Bone marrow smear:
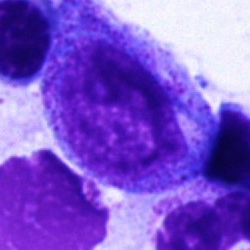
Morphological class = progranulocyte.